Bone marrow aspirate smear: 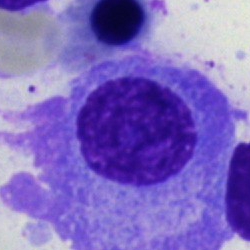
Impression — plasmacyte.